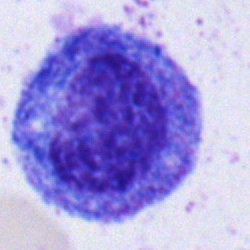 A promyelocyte.